40× objective, oil immersion. Bone marrow smear:
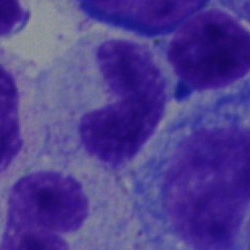

Specimen: bone marrow smear.
Morphological class: band neutrophil.
Lineage: myeloid.